Image size 250×250 · bone marrow aspirate smear.
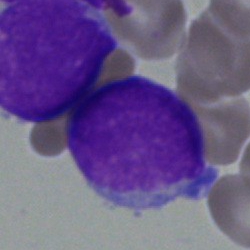

Impression — blast cell.